Brightfield microscopy, 40× oil immersion; May-Grünwald-Giemsa stain; bone marrow smear.
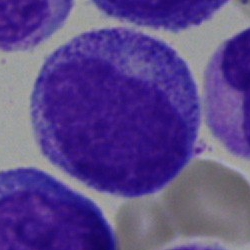
Specimen: bone marrow smear.
Cell type: promyelocyte.
Lineage: myeloid.